Brightfield, 40× oil-immersion objective; bone marrow smear:
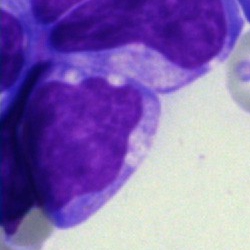 Q: What is shown here?
A: A blast.